Peripheral blood smear.
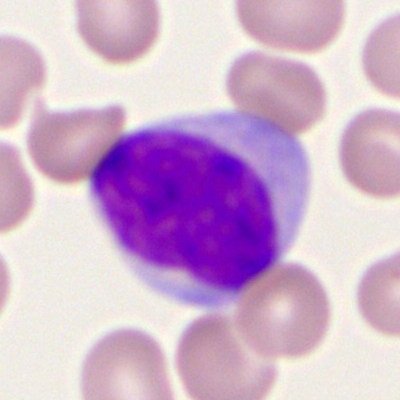 Cell type = myeloid blast.